Bone marrow smear:
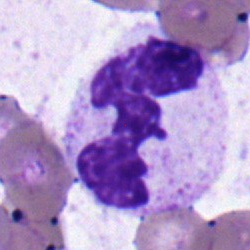 Showing a segmented neutrophil.